Pappenheim-stained. Bone marrow aspirate smear: 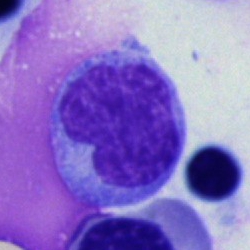This is a monocyte.